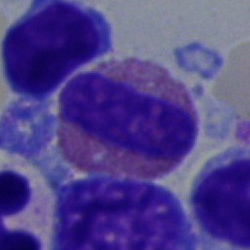Classification: eosinophilic granulocyte.